Bone marrow smear:
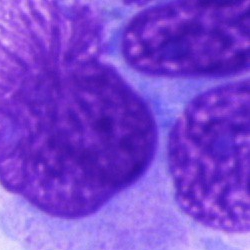

Q: What is shown here?
A: It is an artefact.